Bone marrow smear. 250×250 px. May-Grünwald-Giemsa stain: 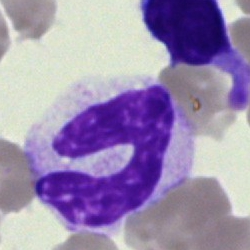

This is a stab cell.